Bone marrow aspirate smear
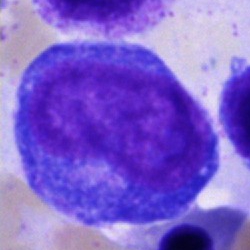

Cell at the center identified as a proerythroblast.